Romanowsky-type stain · peripheral blood film.
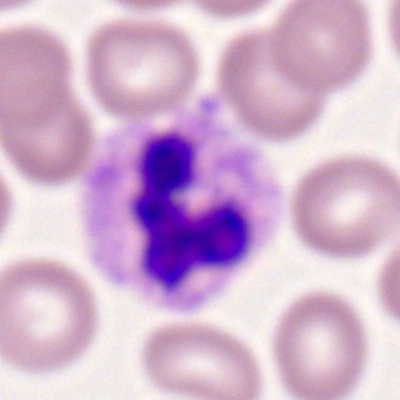

Showing a neutrophil (segmented).